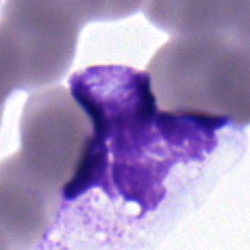Specimen: bone marrow smear.
Cell type: neutrophil (segmented).
Lineage: myeloid.